Bone marrow smear: 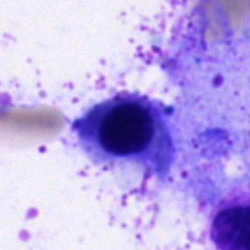 Cell = nucleated red blood cell.